MGG-stained. Field centered on one cell. Bone marrow aspirate smear:
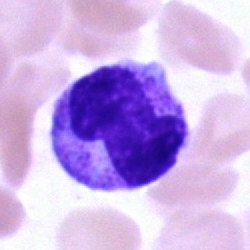

The cell is band neutrophil.